Brightfield, 100× oil-immersion objective; peripheral blood smear
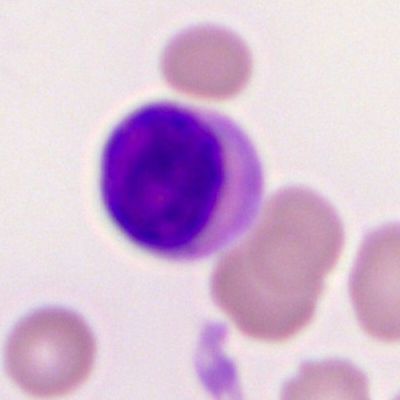
Cell type — lymphocyte.